40× oil immersion. Bone marrow smear — 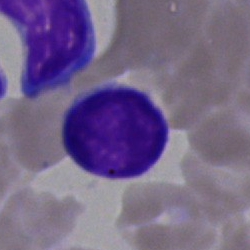

Q: What is shown here?
A: A lymphocyte.